Bone marrow smear. 250 by 250 pixels:
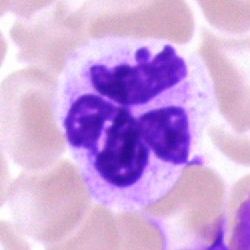
This is a segmented neutrophil.